Bone marrow smear — 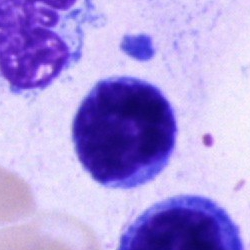
The cell shown is a lymphocyte.